400×400 px. Peripheral blood film
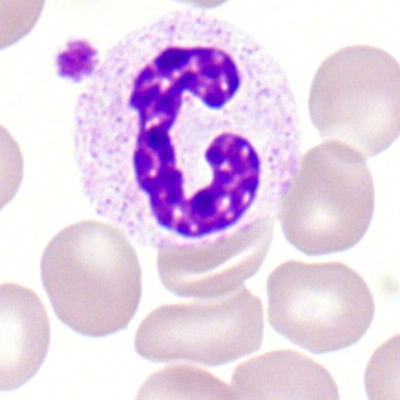

Specimen: peripheral blood film.
Cell type: polymorphonuclear neutrophil.